Bone marrow smear — 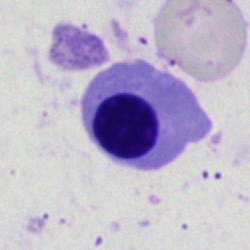 Classification = erythroblast.